Bone marrow aspirate smear — 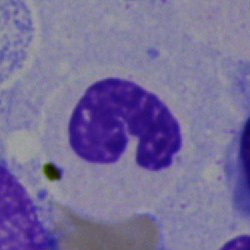

The cell type is neutrophil (band).